May-Grünwald-Giemsa/Pappenheim stain. Bone marrow aspirate smear:
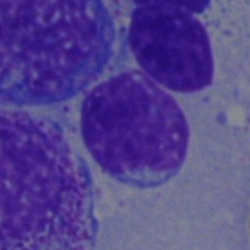 Specimen: bone marrow smear.
Cell: lymphocyte.
Lineage: lymphoid.